Cell of interest centered in the field. Bone marrow smear. Brightfield microscopy, 40× oil immersion
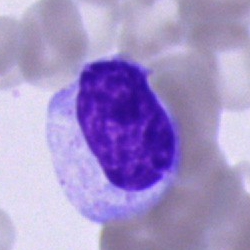

Q: What type of cell is this?
A: Unidentifiable cell.